250×250 · bone marrow smear · 40× oil immersion:
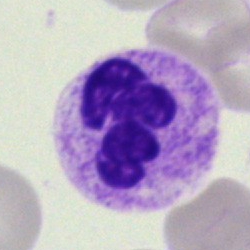
Segmented neutrophil.